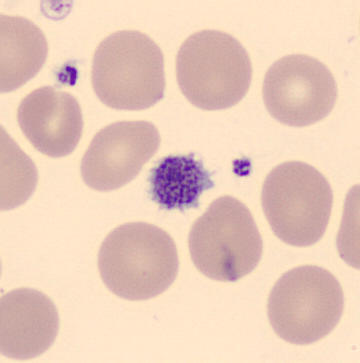
Impression — platelet. Peripheral blood smear.